250 by 250 pixels · bone marrow smear — 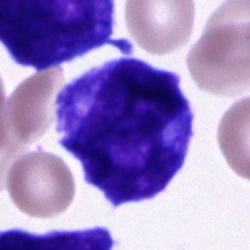
Impression → unidentifiable cell.